Bone marrow aspirate smear.
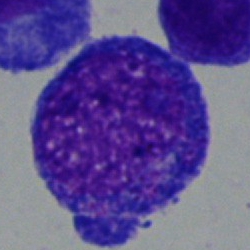 Impression → progranulocyte.